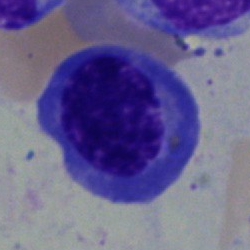Cell type = nucleated red cell.